250 by 250 pixels. Bone marrow smear
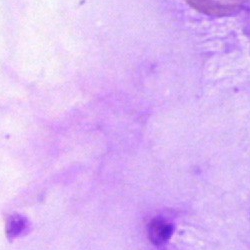 Cell at the center identified as an artefact.